Bone marrow aspirate smear:
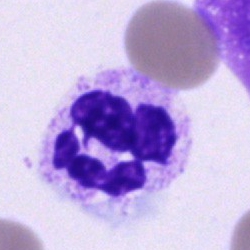

Morphology — segmented neutrophil.